Peripheral blood smear.
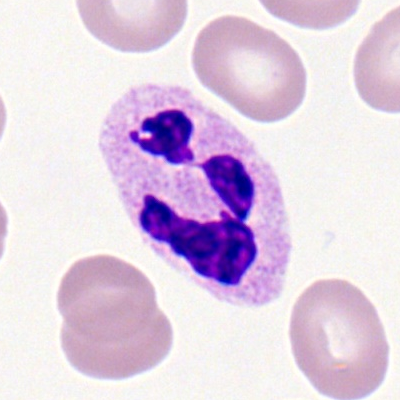Morphology consistent with a segmented neutrophil.